250 by 250 pixels; brightfield microscopy, 40× oil immersion; bone marrow smear.
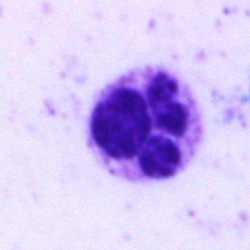
Cell = polymorphonuclear neutrophil.